Bone marrow smear
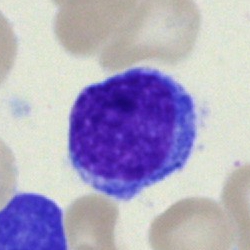

This is a lymphocyte.